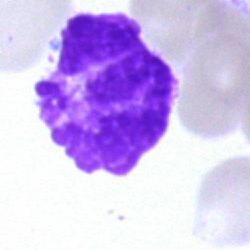Impression → artifact.